Bone marrow aspirate smear:
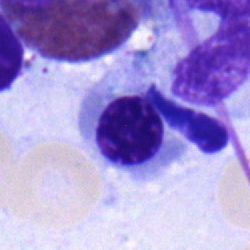

Nucleated red cell.